Brightfield, 40× oil-immersion objective · bone marrow smear · field centered on one cell.
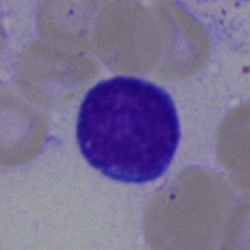
The classification is lymphocyte.